Bone marrow smear; 40× oil immersion; cropped around one cell: 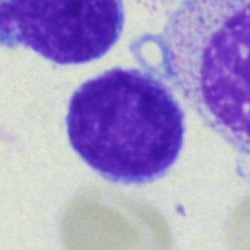 Q: Which cell type is shown here?
A: It is a blast.